Cropped around one cell; bone marrow smear — 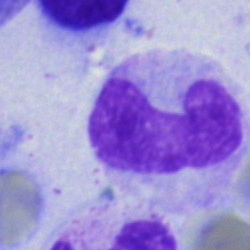 Q: What is shown here?
A: A stab cell.